Bone marrow aspirate smear.
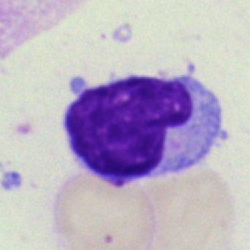

Cell type — lymphocyte.